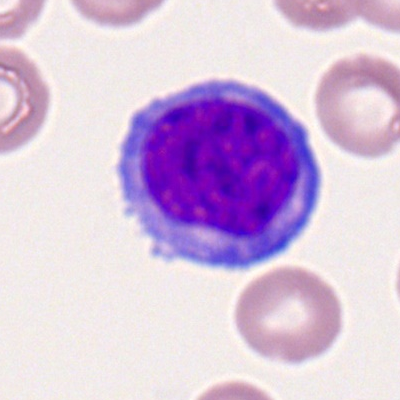
Showing a lymphocyte (atypical).